40× oil immersion; bone marrow aspirate smear; image size 250×250
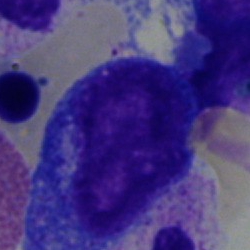 Impression → promyelocyte.